Bone marrow aspirate smear.
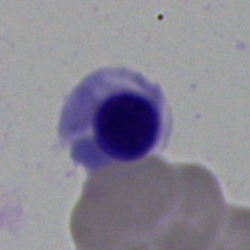
Specimen: bone marrow smear.
Morphological class: normoblast.
Lineage: erythroid.